Peripheral blood film; Romanowsky-type stain.
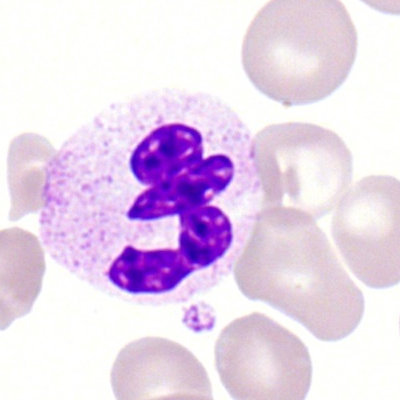
Cell — segmented neutrophil.